Bone marrow aspirate smear — 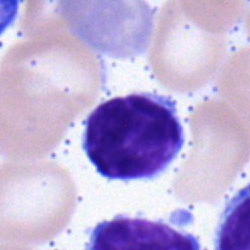
Lymphocyte.